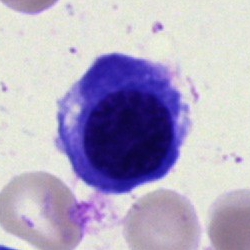 Bone marrow smear showing an erythroblast.